Romanowsky-stained · peripheral blood film.
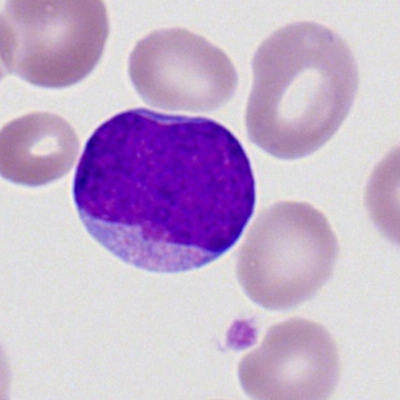

This is a myeloid blast.